Brightfield microscopy, 40× oil immersion · 250×250 · bone marrow smear
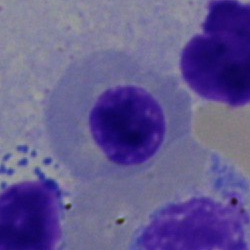
Cell — normoblast.